Bone marrow aspirate smear
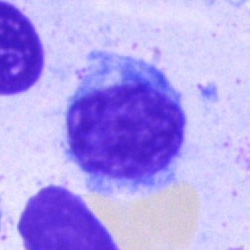

Q: Identify the cell.
A: A lymphocyte.